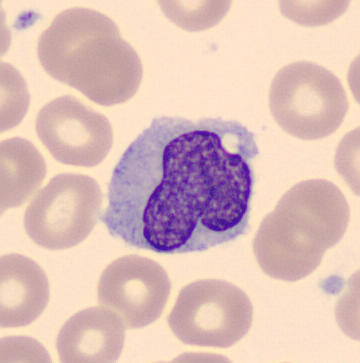A monocyte.
Image: Peripheral blood film.